Bone marrow aspirate smear.
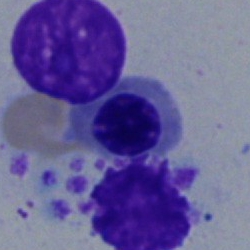Q: What type of cell is this?
A: Erythroblast.